250×250. Bone marrow smear. 40× oil immersion
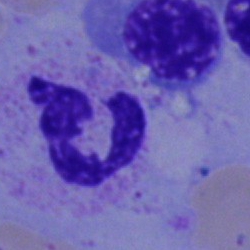

{"cell_type": "polymorphonuclear neutrophil"}